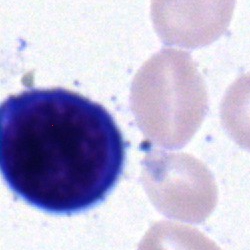

Proerythroblast.